250×250 px · bone marrow smear — 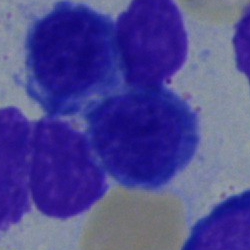
Q: What cell is this?
A: An erythroblast.